250×250; bone marrow smear: 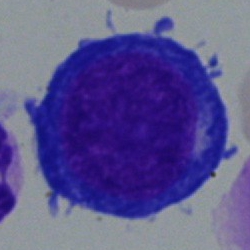
Classification = pronormoblast.